Bone marrow aspirate smear; 40× objective, oil immersion; Pappenheim-stained — 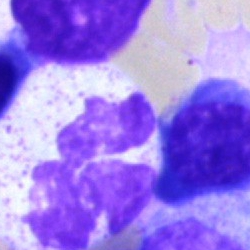Morphology consistent with a segmented neutrophil.